Peripheral blood film:
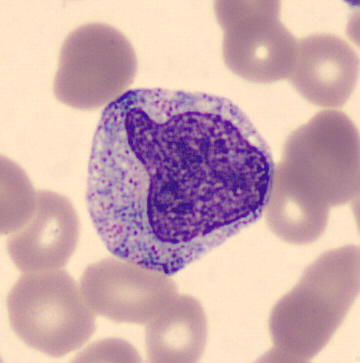
Cell type — promyelocyte.